Peripheral blood film.
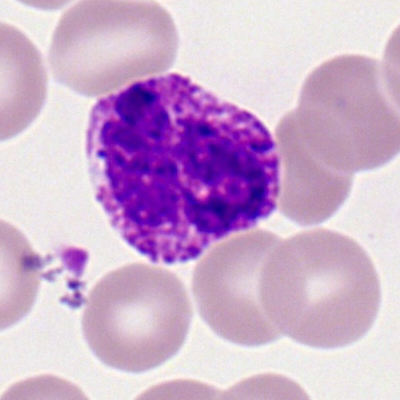 An eosinophil.